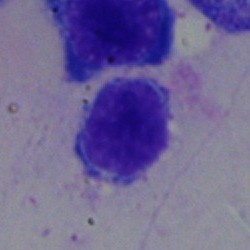Specimen: bone marrow aspirate smear.
Classification: lymphocyte.